Peripheral blood smear — 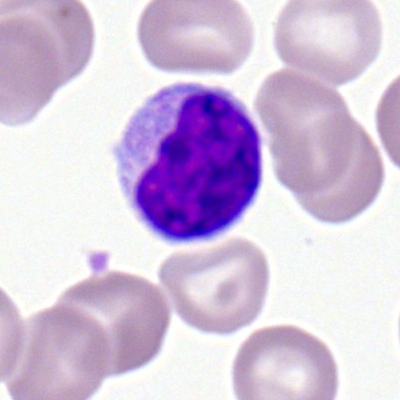 A lymphocyte.